Bone marrow aspirate smear: 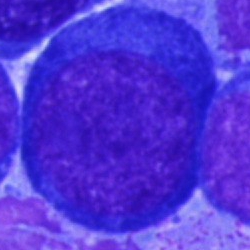Specimen: bone marrow smear.
Cell type: pronormoblast.
Lineage: erythroid.